250 by 250 pixels; bone marrow smear — 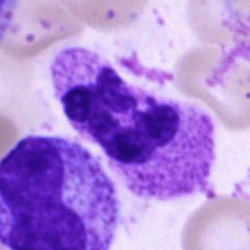Impression → polymorphonuclear neutrophil.